Cropped around one cell; brightfield microscopy, 40× oil immersion; bone marrow aspirate smear: 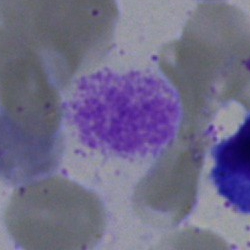 An artifact.